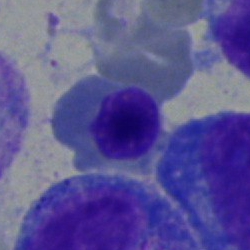
This is an erythroblast.